Bone marrow smear:
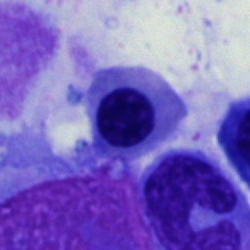Classification = nucleated red cell.